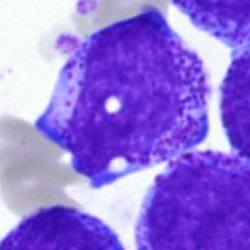

Q: What is the morphological classification of this cell?
A: Myelocyte.